Single-cell crop · bone marrow aspirate smear.
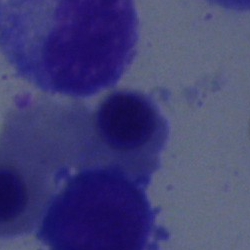Classification: normoblast.